Single-cell crop; bone marrow smear
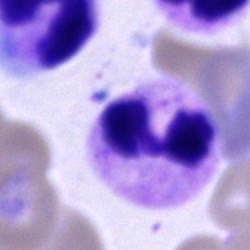Polymorphonuclear neutrophil.